Peripheral blood smear. Cell of interest centered in the field.
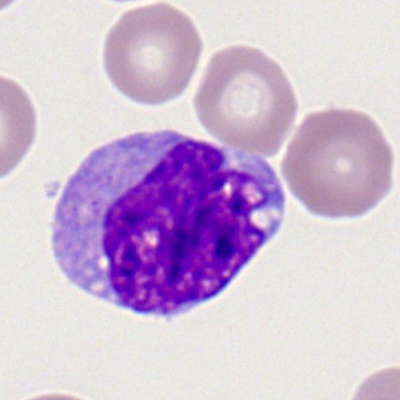
Q: Identify the cell.
A: A monocyte.